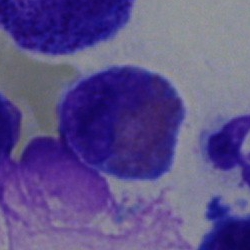 Morphology — eosinophil.